250×250 px · bone marrow smear.
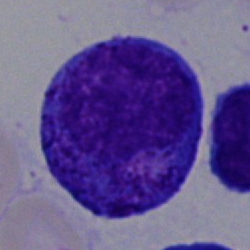 Specimen: bone marrow aspirate smear.
Classification: promyelocyte.
Lineage: myeloid.